Brightfield, 40× oil-immersion objective; bone marrow aspirate smear.
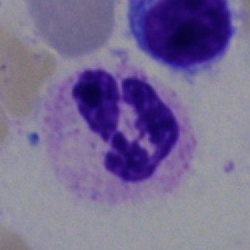
Morphological class = neutrophil (segmented).